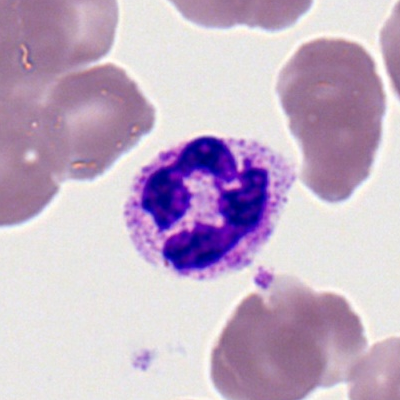

Morphological class = polymorphonuclear neutrophil.